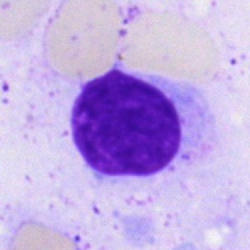 Q: What is shown here?
A: It is an artefact.